Bone marrow smear · image size 250×250 · May-Grünwald-Giemsa/Pappenheim stain — 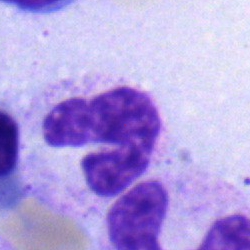Q: Which cell type is shown here?
A: This is a band-form neutrophil.